May-Grünwald-Giemsa stain. Bone marrow smear — 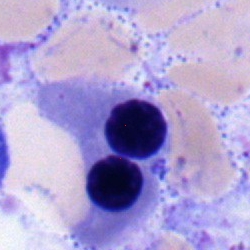Showing an erythroblast.